May-Grünwald-Giemsa stain; bone marrow smear — 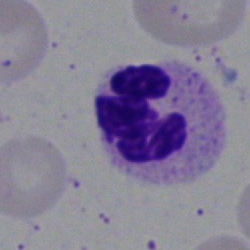 Morphology consistent with a neutrophil (segmented).